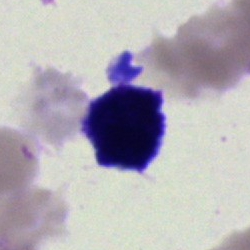
Specimen: bone marrow aspirate smear.
Classification: artefact.